Bone marrow smear · brightfield microscopy, 40× oil immersion: 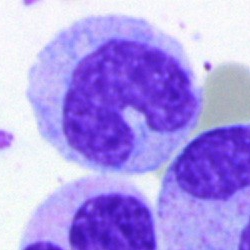

Impression → band-form neutrophil.